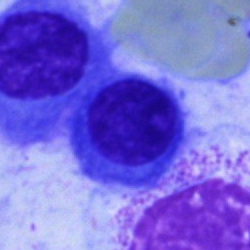Showing a plasma cell.